Pappenheim-stained · bone marrow smear · field centered on one cell — 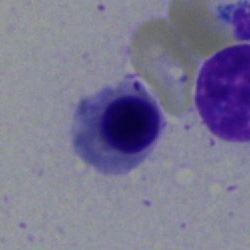 Morphology consistent with a normoblast.